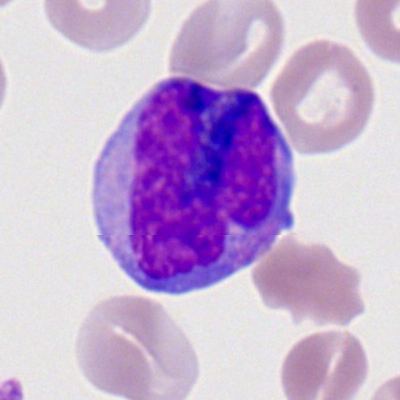The morphological class is myeloid blast.